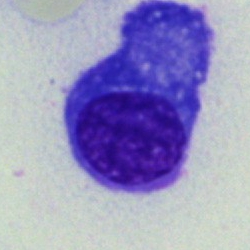

Impression — plasmacyte.